MGG-stained. Bone marrow aspirate smear — 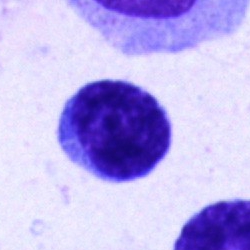 Cell type = lymphocyte.